Bone marrow aspirate smear — 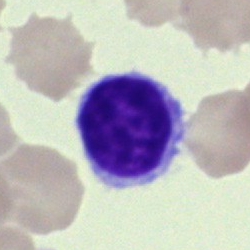
Morphological class = lymphocyte.